Bone marrow smear · 40× objective, oil immersion — 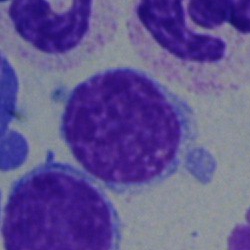

Lymphocyte.